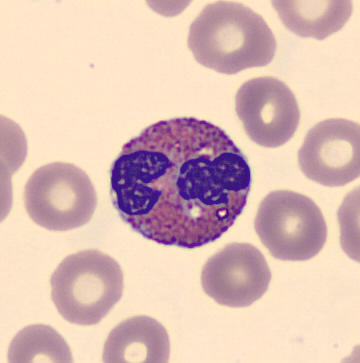

Cropped around one cell · peripheral blood smear. Morphology — eosinophil.